40× oil immersion; 250×250; bone marrow aspirate smear — 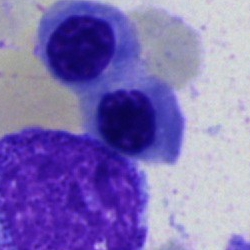 Q: What is the morphological classification of this cell?
A: An erythroblast.